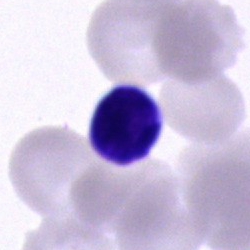Cell at the center identified as a lymphocyte.